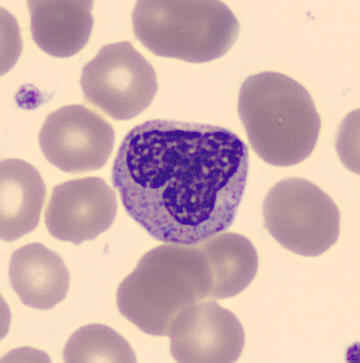Cell: metamyelocyte. Peripheral blood smear.